Bone marrow smear: 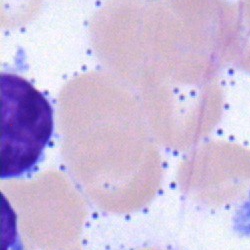 The cell is lymphocyte.